Bone marrow aspirate smear · Pappenheim-stained
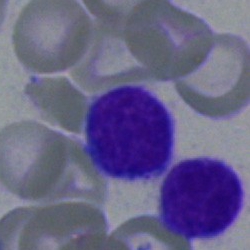

Morphological class — lymphocyte.